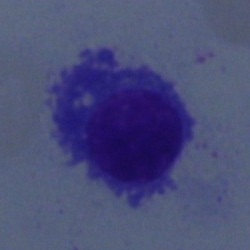Q: Which cell type is shown here?
A: This is a plasmacyte.